Bone marrow smear — 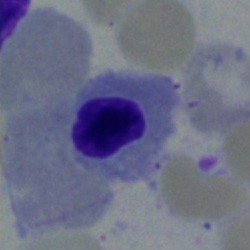 A nucleated red cell.